250 by 250 pixels; bone marrow smear:
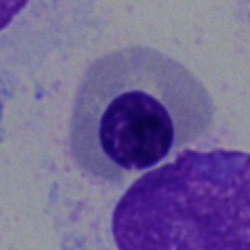
Classification — nucleated red blood cell.